Single-cell crop. Bone marrow aspirate smear:
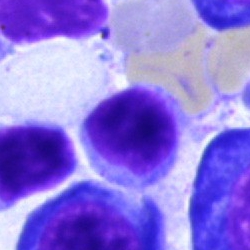Morphology consistent with a lymphocyte.